Bone marrow smear
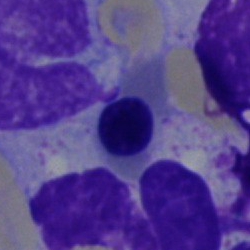
Cell = nucleated red cell.